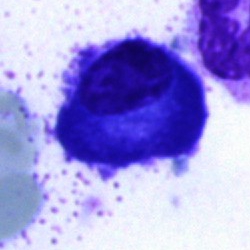 Cell at the center identified as a plasmacyte.